Bone marrow smear
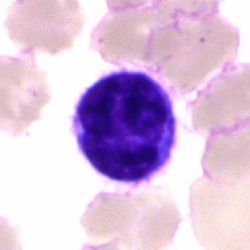
A lymphocyte.